Bone marrow aspirate smear; Pappenheim-stained; 250 by 250 pixels — 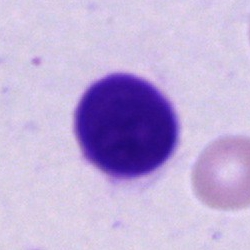

An unidentifiable cell.